Cell of interest centered in the field · bone marrow aspirate smear: 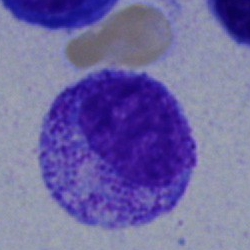

Q: What cell is this?
A: A myelocyte.